Brightfield microscopy, 40× oil immersion · bone marrow smear
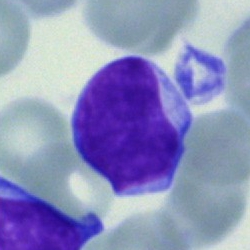

Cell type — lymphocyte.